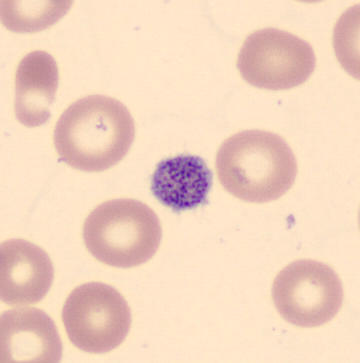

Q: What is shown here?
A: This is a platelet (thrombocyte).

Acquisition: Peripheral blood smear.